Bone marrow aspirate smear; 250×250 px — 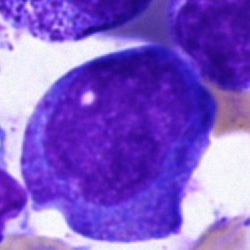

Q: Which cell type is shown here?
A: This is a promyelocyte.